Bone marrow aspirate smear — 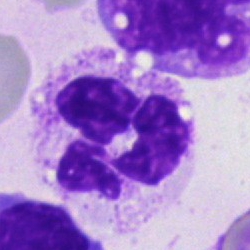
The cell type is segmented neutrophil.